Bone marrow smear · May-Grünwald-Giemsa stain: 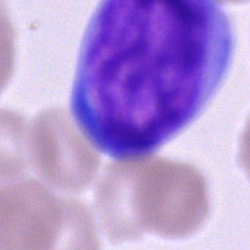Blast cell.